Bone marrow smear:
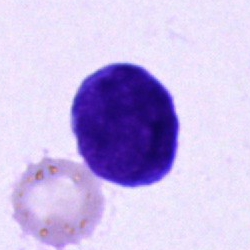 The cell shown is a blast.